Bone marrow aspirate smear. 250×250 px
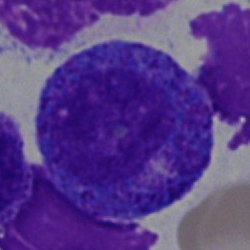 The cell type is progranulocyte.